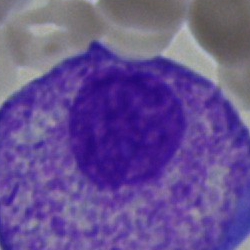 Specimen: bone marrow smear.
Classification: blast.